Bone marrow smear: 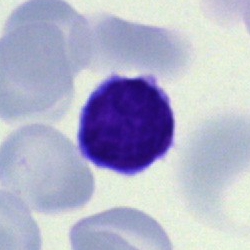

Lymphocyte.